100× oil immersion. Peripheral blood film
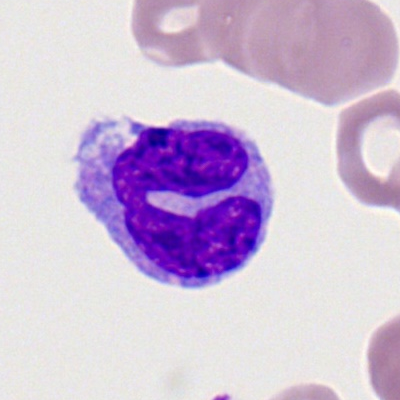

Cell = monocyte.